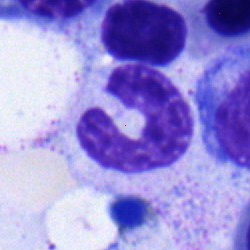

The classification is stab cell.